Bone marrow aspirate smear:
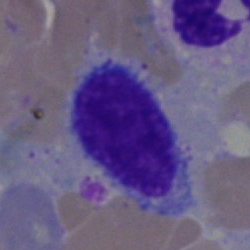

Morphological class — lymphocyte.